Bone marrow smear — 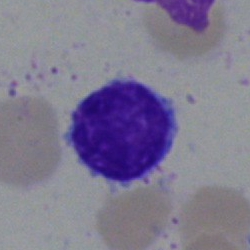 This is a lymphocyte.